Bone marrow aspirate smear — 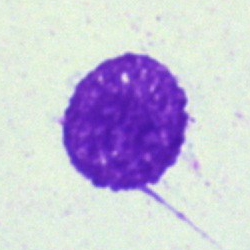

The cell type is artifact.